250 by 250 pixels; bone marrow aspirate smear; Pappenheim-stained:
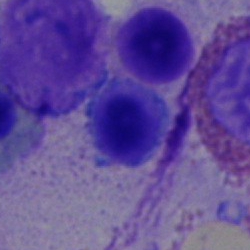 Specimen: bone marrow smear.
Cell: lymphocyte.
Lineage: lymphoid.